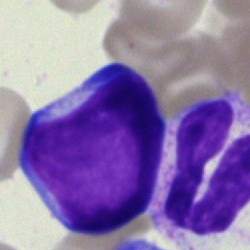 Cell at the center identified as a blast.